Peripheral blood smear: 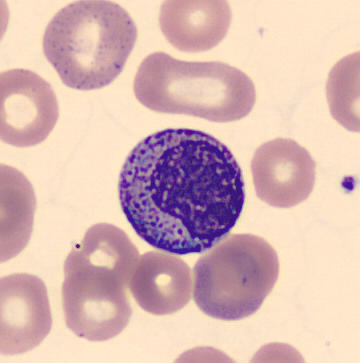 Classification — myelocyte.